Bone marrow smear: 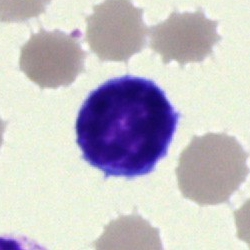 This is a lymphocyte.